Bone marrow smear. May-Grünwald-Giemsa stain:
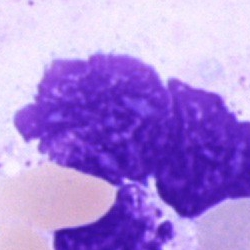 Morphology — artifact.